Bone marrow aspirate smear · 40× oil immersion:
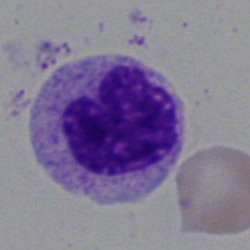Specimen: bone marrow smear.
Cell: metamyelocyte.
Lineage: myeloid.